250×250 px · bone marrow aspirate smear
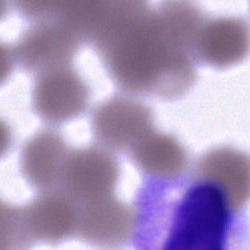
The classification is artifact.